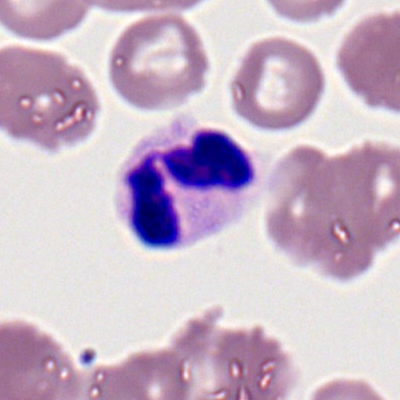

Cell type: polymorphonuclear neutrophil.